250 by 250 pixels · May-Grünwald-Giemsa/Pappenheim stain · bone marrow smear — 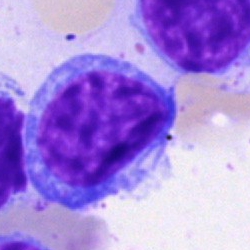

Q: What is shown here?
A: A lymphocyte.